Bone marrow smear.
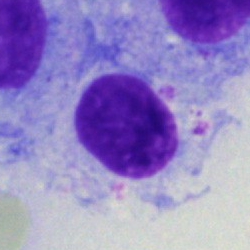{"cell_type": "artefact"}